Bone marrow aspirate smear
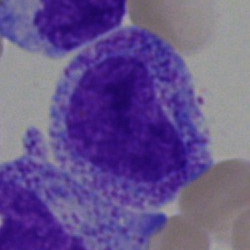 Specimen: bone marrow smear.
Cell: metamyelocyte.